Bone marrow aspirate smear · Pappenheim-stained · 250×250 px — 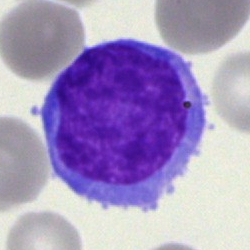 Specimen: bone marrow aspirate smear.
Cell type: blast.